Bone marrow smear. Image size 250×250: 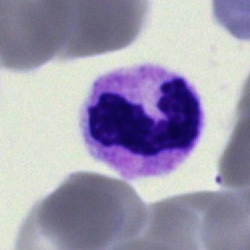 The classification is segmented neutrophil.